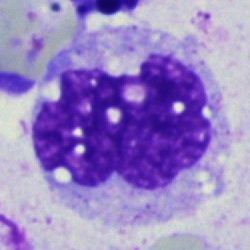Single-cell crop from a bone marrow smear: monocyte.